Bone marrow smear:
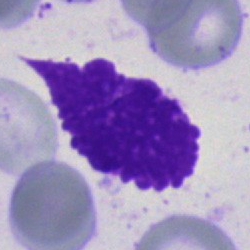 Specimen: bone marrow smear.
Cell: artifact.